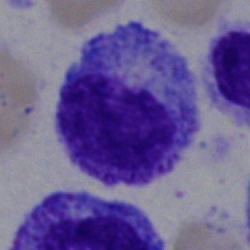 A promyelocyte on a bone marrow smear.